Peripheral blood smear:
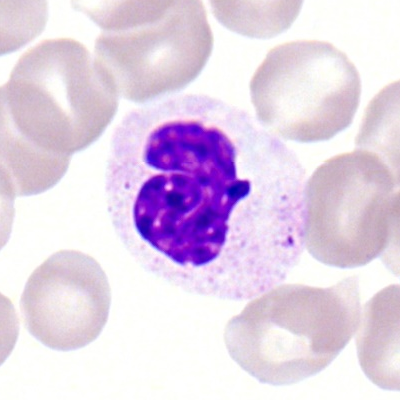Polymorphonuclear neutrophil.